Brightfield microscopy, 40× oil immersion. Bone marrow smear. Cell of interest centered in the field.
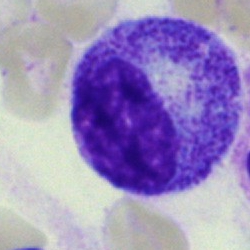A promyelocyte.